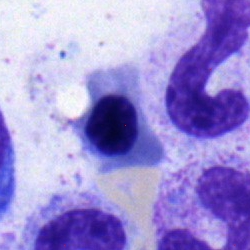
Impression — normoblast.